Bone marrow aspirate smear
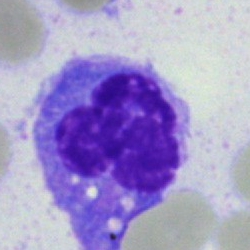Classification — monocyte.